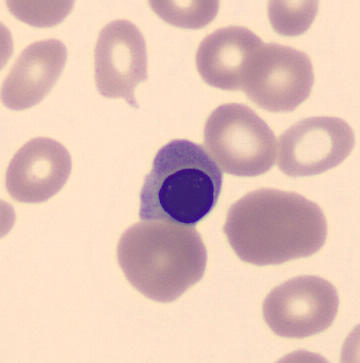
Morphological class: normoblast.
Peripheral blood film.